Bone marrow aspirate smear:
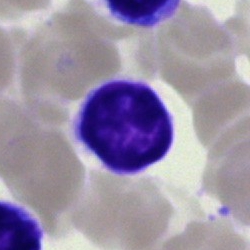
A lymphocyte.